Pappenheim-stained · bone marrow aspirate smear · field centered on one cell: 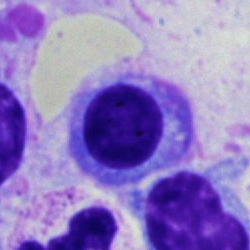
The cell shown is a plasmacyte.